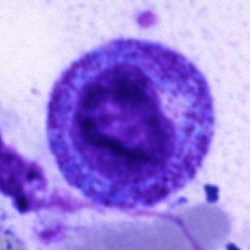Cell: promyelocyte.